Bone marrow aspirate smear: 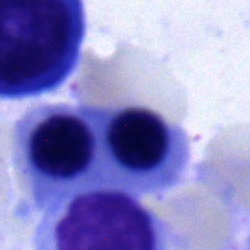

The cell shown is a normoblast.